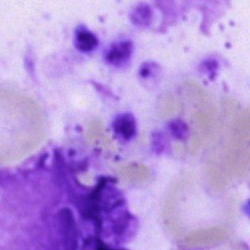Morphology — artifact.